May-Grünwald-Giemsa stain · bone marrow smear:
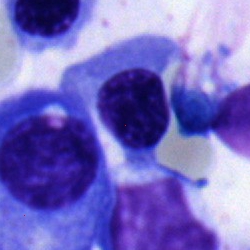

Cell — normoblast.